Bone marrow aspirate smear:
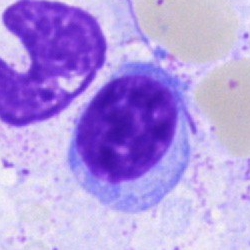 Morphology consistent with a lymphocyte.